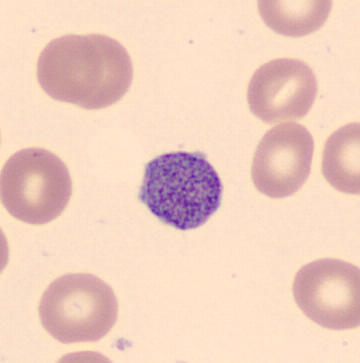Cell type = platelet (thrombocyte).
Acquisition: MGG stain. Peripheral blood smear. CellaVision DM96.